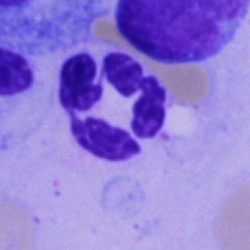 Specimen: bone marrow smear.
Morphological class: neutrophil (segmented).
Lineage: myeloid.